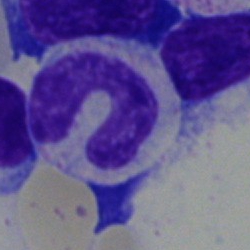

Q: Which cell type is shown here?
A: Band-form neutrophil.